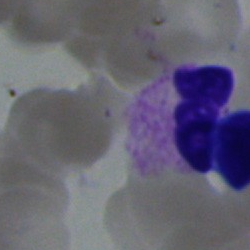
Q: What is the morphological classification of this cell?
A: It is a polymorphonuclear neutrophil.